Brightfield, 40× oil-immersion objective · bone marrow aspirate smear: 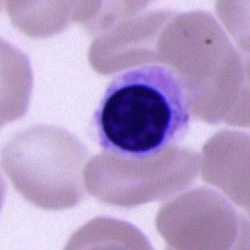
Nucleated red cell.